Bone marrow aspirate smear · cropped around one cell · May-Grünwald-Giemsa stain: 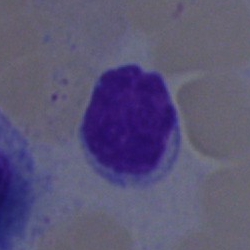
The cell shown is a lymphocyte.